Bone marrow smear: 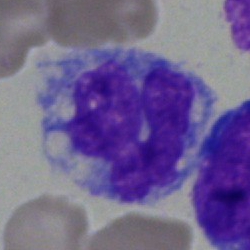
Morphological class — monocyte.